Bone marrow aspirate smear; 250×250 px.
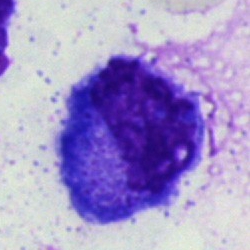

Morphology consistent with a promyelocyte.